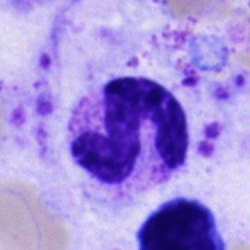The classification is neutrophil (band).